Brightfield, 40× oil-immersion objective. Bone marrow aspirate smear — 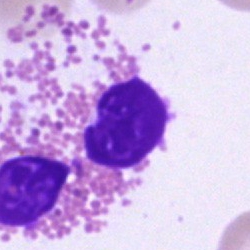

Cell type — eosinophil.